Field centered on one cell. Image size 250×250. Bone marrow aspirate smear
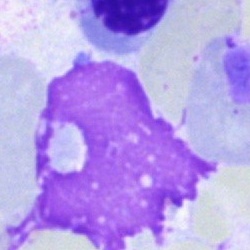

This is an artefact.